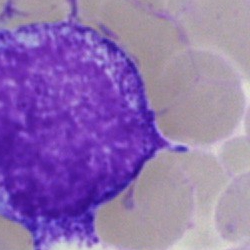

Cell = promyelocyte.